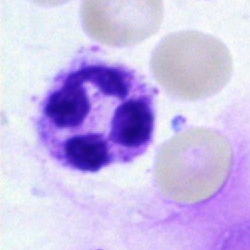
Q: What is the morphological classification of this cell?
A: Neutrophil (segmented).